Peripheral blood smear.
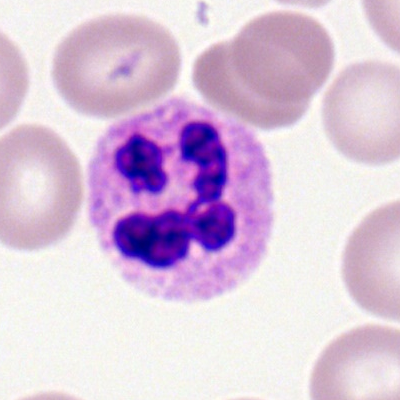
Polymorphonuclear neutrophil.